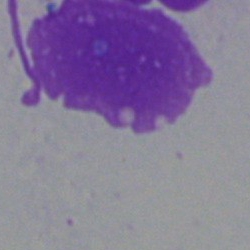
The cell shown is an artefact.